Pappenheim-stained. Bone marrow aspirate smear — 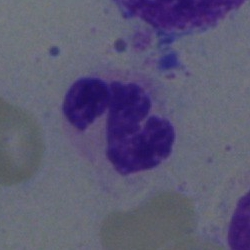 Q: Identify the cell.
A: Segmented neutrophil.